Bone marrow aspirate smear — 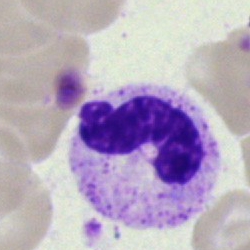 Polymorphonuclear neutrophil.